Bone marrow smear · 250×250 · 40× objective, oil immersion: 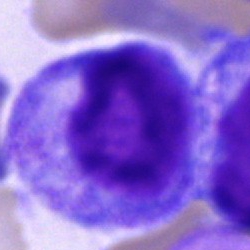 Impression → promyelocyte.